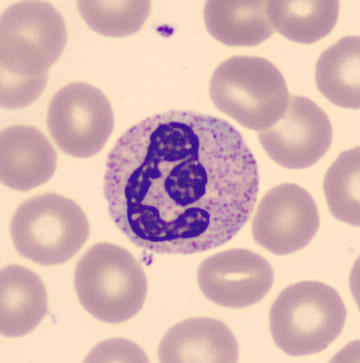
Cell at the center identified as a polymorphonuclear neutrophil.
Image: Peripheral blood film · imaged on a CellaVision DM96 analyser.